Bone marrow smear:
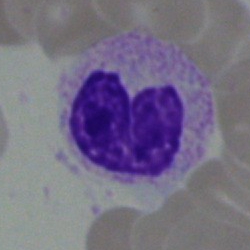
Q: Which cell type is shown here?
A: A metamyelocyte.